Bone marrow aspirate smear
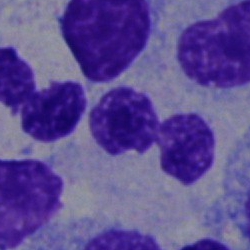 {"cell_type": "neutrophil (segmented)", "lineage": "myeloid"}